Bone marrow aspirate smear. Cropped around one cell. 250×250 px: 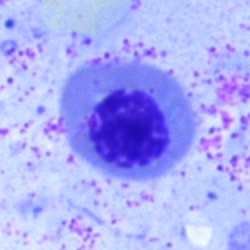 This is a nucleated red blood cell.